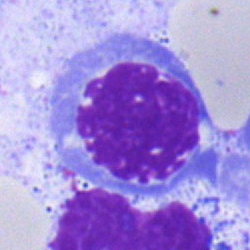 Single-cell crop from a bone marrow smear: normoblast.